Bone marrow aspirate smear: 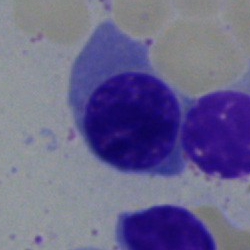Morphology consistent with a nucleated red blood cell.